Field centered on one cell. 250 by 250 pixels. Bone marrow aspirate smear — 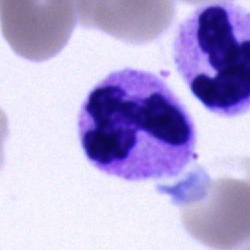Q: What is shown here?
A: It is a neutrophil (segmented).